Field centered on one cell. Bone marrow smear — 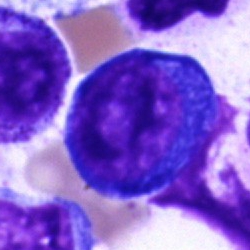
Q: What cell is this?
A: This is a proerythroblast.